Bone marrow aspirate smear — 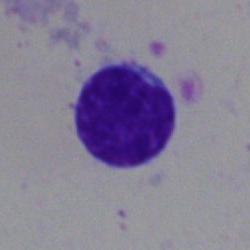
{"cell_type": "lymphocyte", "lineage": "lymphoid"}